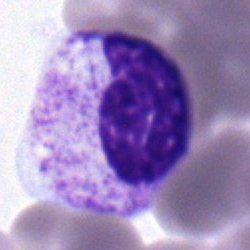 Specimen: bone marrow smear.
Classification: band neutrophil.
Lineage: myeloid.